Bone marrow smear; cropped around one cell; 40× oil immersion: 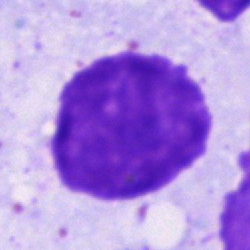An artefact.